Bone marrow aspirate smear · 250 by 250 pixels:
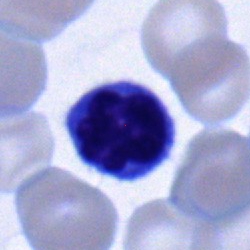The cell shown is a lymphocyte.